Peripheral blood film — 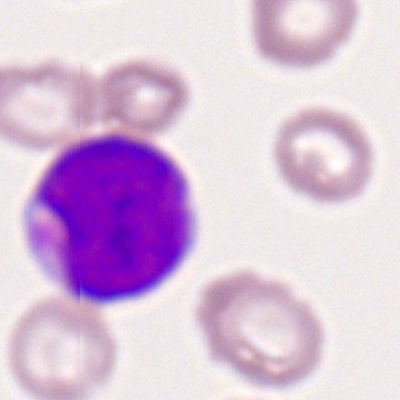

{"cell_type": "myeloblast"}